Bone marrow smear: 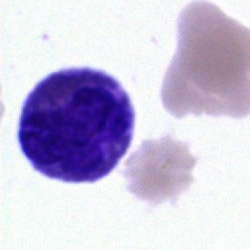

The cell shown is a lymphocyte.